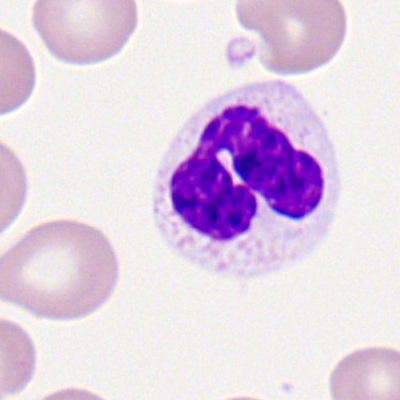Cell — neutrophil (segmented).